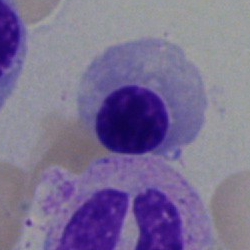

Nucleated red cell.